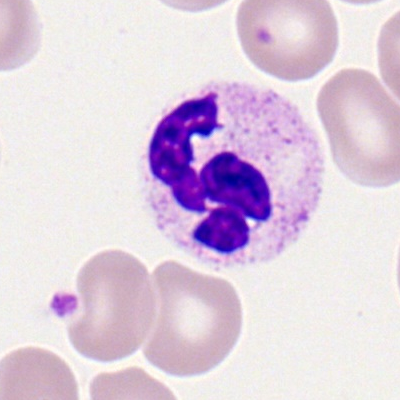
This is a polymorphonuclear neutrophil.